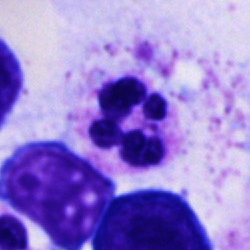 Impression — segmented neutrophil.